Bone marrow smear · single-cell crop: 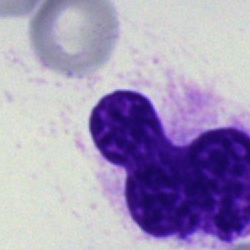

Morphology consistent with an artefact.